Cell of interest centered in the field · 250×250 · bone marrow smear.
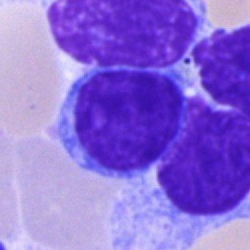

Morphology consistent with a lymphocyte.